Bone marrow smear:
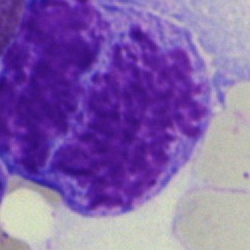Showing an artefact.